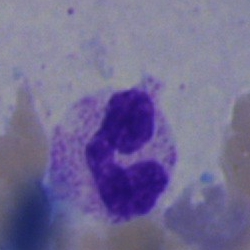
Cell type: neutrophil (segmented).